Bone marrow smear.
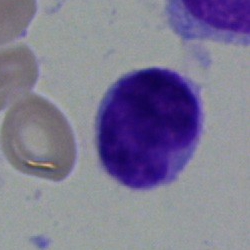

Q: Identify the cell.
A: A lymphocyte.